Bone marrow aspirate smear. Cropped around one cell. MGG-stained.
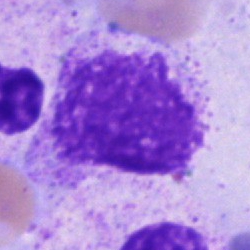
Cell at the center identified as an artifact.